Bone marrow aspirate smear. 250×250 — 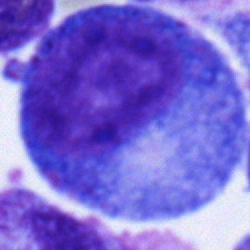
The cell shown is a promyelocyte.